Peripheral blood film; Romanowsky stain.
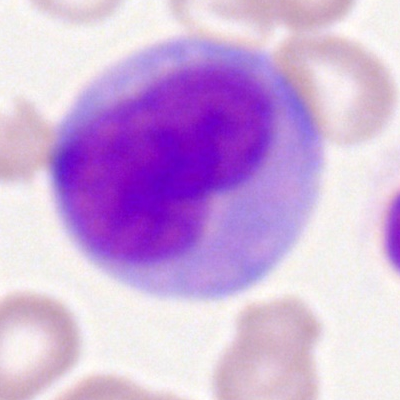Morphology consistent with a monocyte.